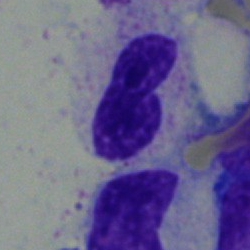
Morphology consistent with a neutrophil (band).